Bone marrow smear — 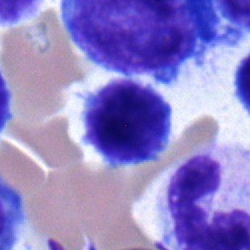Showing a lymphocyte.